Bone marrow aspirate smear — 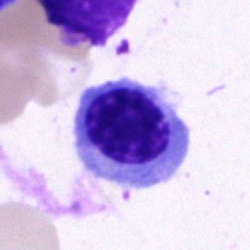 Specimen: bone marrow smear.
Classification: erythroblast.